Bone marrow aspirate smear — 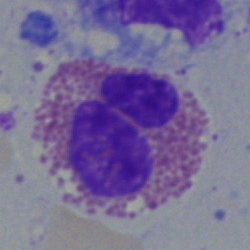Morphology consistent with an eosinophil.